Image size 250×250. Bone marrow aspirate smear. Single-cell crop — 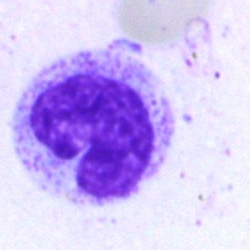 Specimen: bone marrow smear.
Morphological class: band-form neutrophil.